Bone marrow smear.
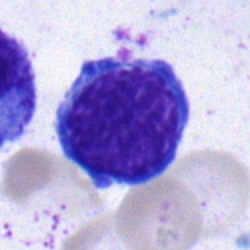Specimen: bone marrow aspirate smear.
Cell: normoblast.